Bone marrow smear. Single-cell crop:
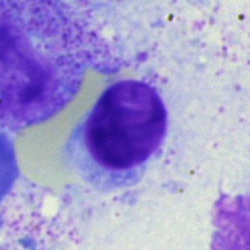
Cell at the center identified as a lymphocyte.